Bone marrow smear — 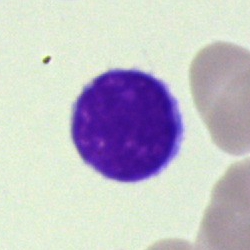Showing a lymphocyte.